Bone marrow aspirate smear — 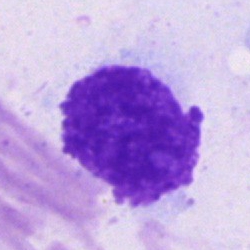Cell type = artefact.